Single-cell crop · bone marrow aspirate smear · 250 by 250 pixels: 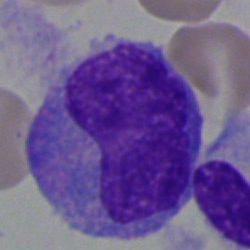 Monocyte.